Bone marrow aspirate smear.
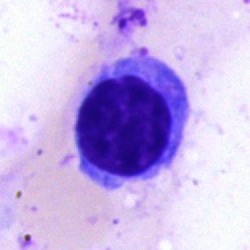The cell type is lymphocyte.